Pappenheim-stained · bone marrow smear
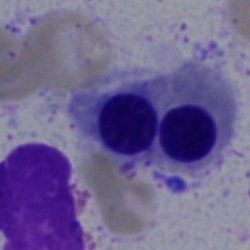

A normoblast.